Bone marrow smear: 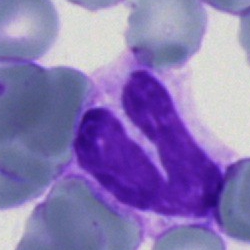
Q: What type of cell is this?
A: Neutrophil (band).